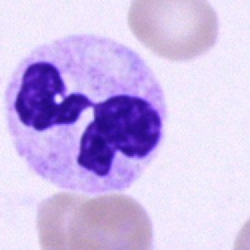

Morphological class — polymorphonuclear neutrophil.